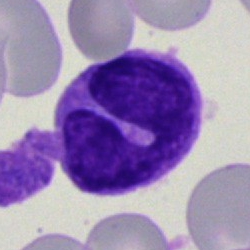Classification — monocyte.